Bone marrow aspirate smear:
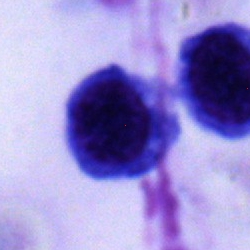
{"cell_type": "normoblast", "lineage": "erythroid"}